Bone marrow aspirate smear. 250×250 px. MGG-stained: 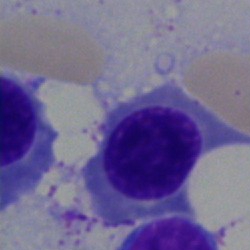
Q: What is shown here?
A: Nucleated red cell.